Image size 250×250; bone marrow aspirate smear:
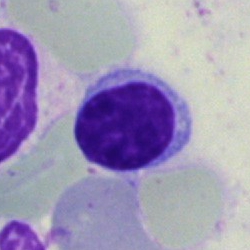

Q: What is the morphological classification of this cell?
A: A lymphocyte.